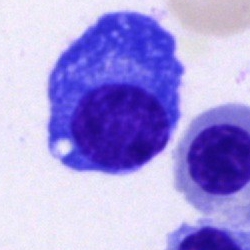
Cell type — plasma cell.